Peripheral blood smear · 100× objective, oil immersion.
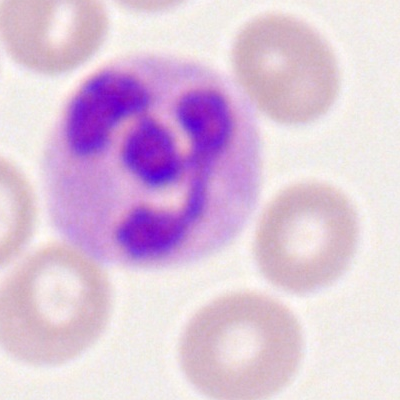

Morphology consistent with a polymorphonuclear neutrophil.